Bone marrow smear: 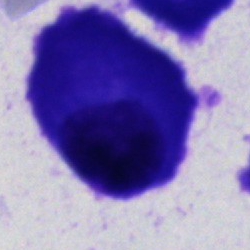

Classification: plasma cell.